Single-cell crop · 250 by 250 pixels · bone marrow smear
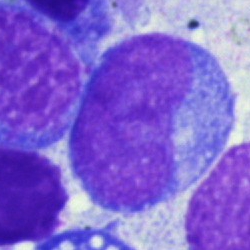 Cell at the center identified as a blast.